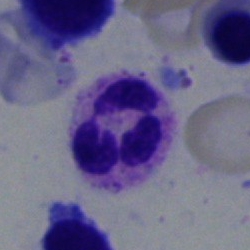 Specimen: bone marrow smear.
Morphological class: polymorphonuclear neutrophil.
Lineage: myeloid.